Bone marrow smear — 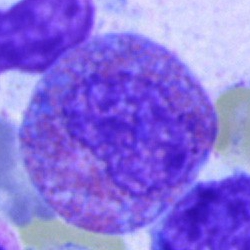
Classification: eosinophil.